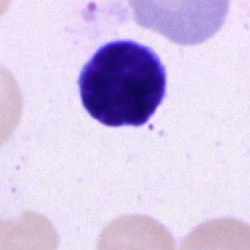 Bone marrow aspirate smear, cell at the center — lymphocyte.